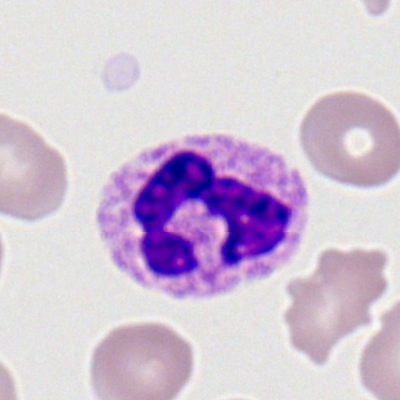

A neutrophil (segmented) on a peripheral blood smear.